Peripheral blood film: 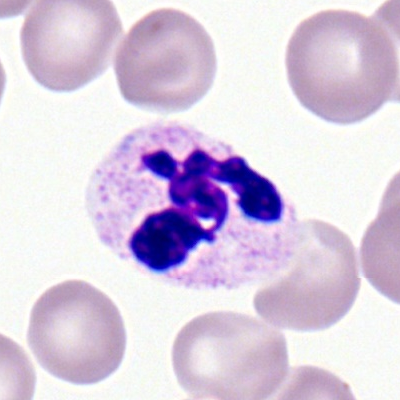
A neutrophil (segmented).